Bone marrow aspirate smear:
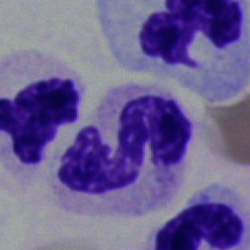

Classification = segmented neutrophil.